40× objective, oil immersion; bone marrow aspirate smear.
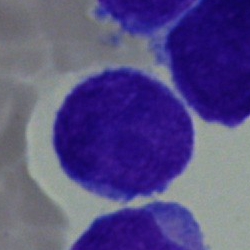 Showing a blast cell.